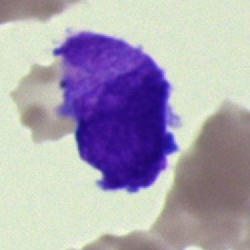{"cell_type": "blast"}